Bone marrow smear — 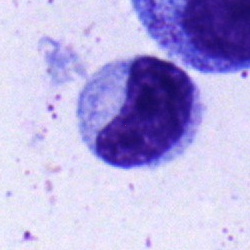

The classification is metamyelocyte.